Bone marrow aspirate smear — 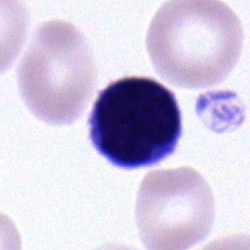

{"cell_type": "lymphocyte", "lineage": "lymphoid"}